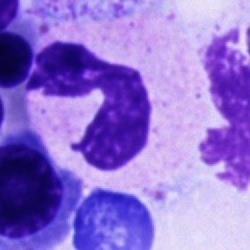

Bone marrow aspirate smear, cell at the center — band-form neutrophil.